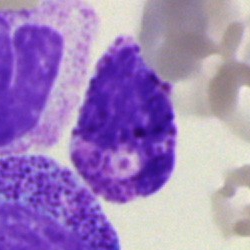Q: Which cell type is shown here?
A: This is a basophilic granulocyte.